250×250 · bone marrow smear · Pappenheim-stained — 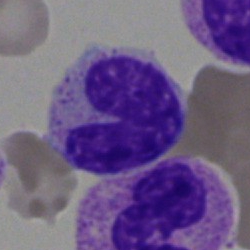 Cell = band-form neutrophil.